Peripheral blood film:
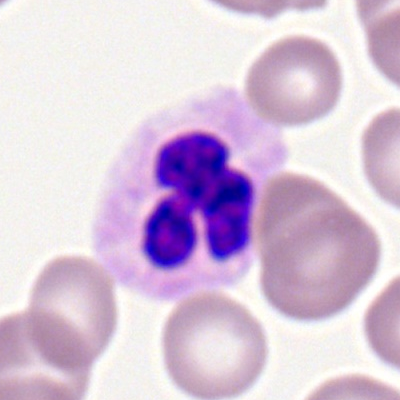Showing a neutrophil (segmented).